Bone marrow smear
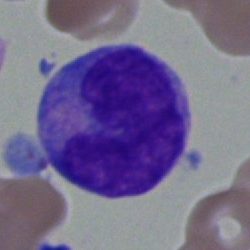 Specimen: bone marrow smear.
Cell: monocyte.
Lineage: myeloid.